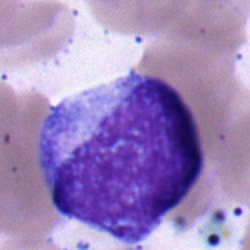

Morphology → lymphocyte.